Bone marrow smear.
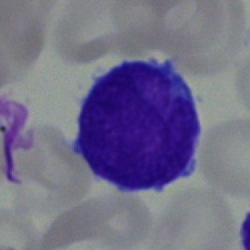 A blast cell.